Bone marrow smear.
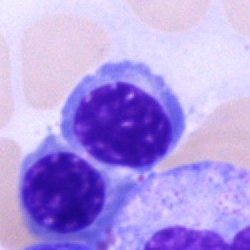Showing a normoblast.